Cell of interest centered in the field; bone marrow smear.
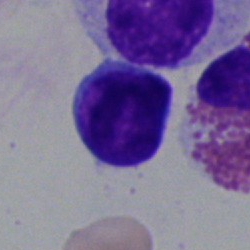

Q: What is the morphological classification of this cell?
A: A lymphocyte.